Bone marrow aspirate smear.
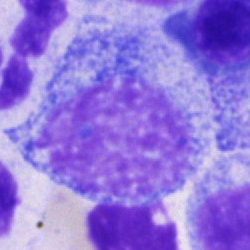

A promyelocyte.